Bone marrow smear · image size 250×250:
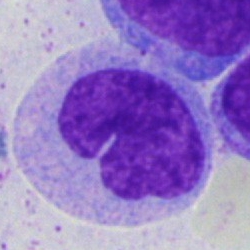
Classification: monocyte.